Bone marrow aspirate smear — 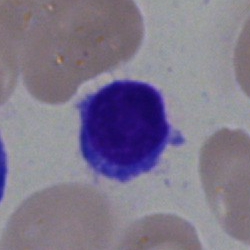

Q: What is shown here?
A: A lymphocyte.